Bone marrow aspirate smear.
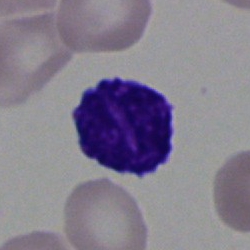
Q: What is the morphological classification of this cell?
A: Blast cell.